Bone marrow aspirate smear
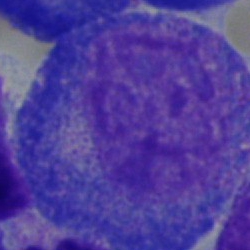 Q: What type of cell is this?
A: This is a promyelocyte.